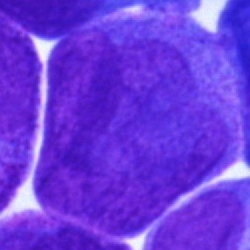 A blast cell.